Bone marrow smear — 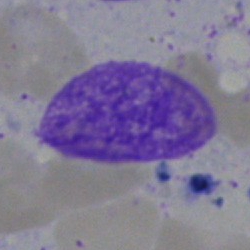 Morphology consistent with an artifact.